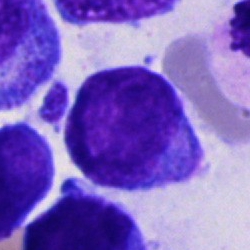

Cell = blast.